Bone marrow aspirate smear; May-Grünwald-Giemsa stain; brightfield microscopy, 40× oil immersion:
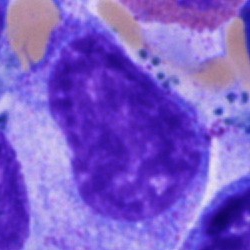 Specimen: bone marrow smear.
Cell: progranulocyte.